Bone marrow smear — 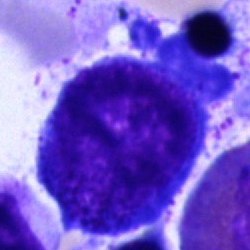

Q: Which cell type is shown here?
A: It is a proerythroblast.